40× oil immersion. Bone marrow aspirate smear
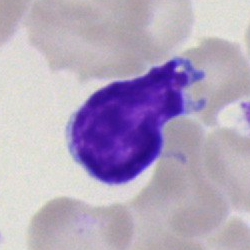
A lymphocyte.